Romanowsky-stained; peripheral blood smear; 100× oil immersion, 14.14 px/µm
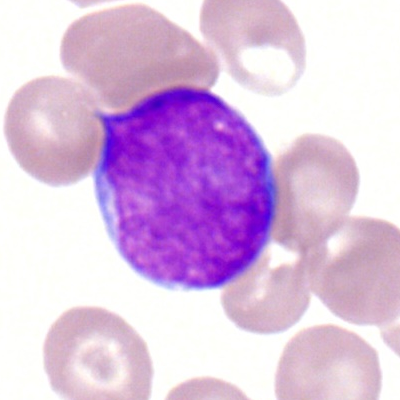Morphological class: myeloblast.